Bone marrow aspirate smear — 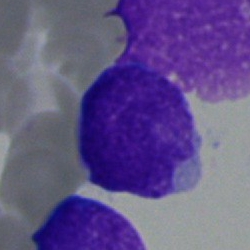

{"cell_type": "blast"}